Bone marrow smear — 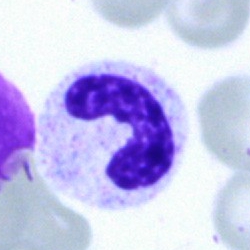Q: What is the morphological classification of this cell?
A: A segmented neutrophil.